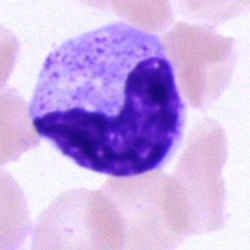
Cell: band neutrophil.